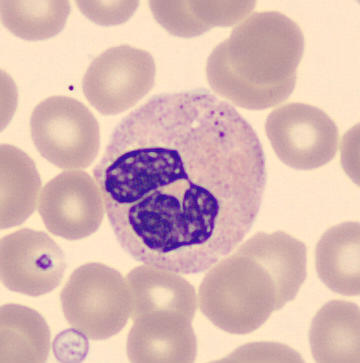

Acquisition: Peripheral blood film. MGG stain. Cell of interest centered in the field.
The morphological class is neutrophil (segmented).